Bone marrow smear: 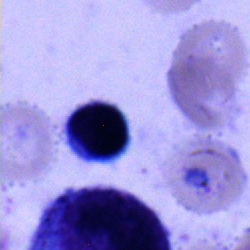{"cell_type": "lymphocyte", "lineage": "lymphoid"}